Bone marrow aspirate smear — 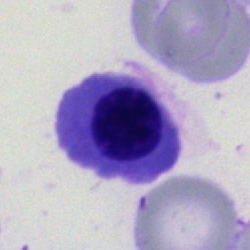

Morphological class — normoblast.